Cropped around one cell. Bone marrow aspirate smear.
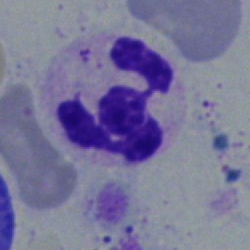
Q: What is the morphological classification of this cell?
A: It is a polymorphonuclear neutrophil.